Bone marrow smear:
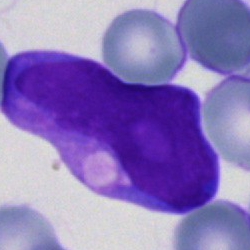
Morphology consistent with a blast cell.